Cropped around one cell · bone marrow smear · image size 250×250
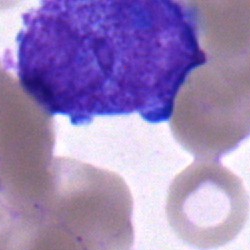

Q: What is the morphological classification of this cell?
A: It is a blast cell.